Bone marrow smear — 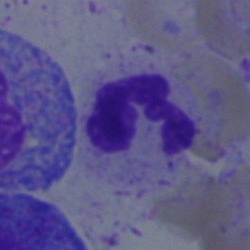 Cell at the center identified as a polymorphonuclear neutrophil.